May-Grünwald-Giemsa stain. 40× oil immersion. Bone marrow smear — 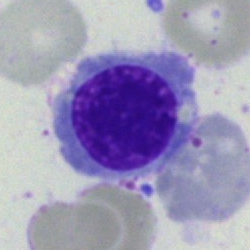 Cell at the center identified as an erythroblast.